Bone marrow aspirate smear; 40× objective, oil immersion; May-Grünwald-Giemsa/Pappenheim stain
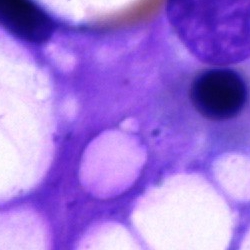

{"cell_type": "artefact"}